Peripheral blood smear · MGG stain.
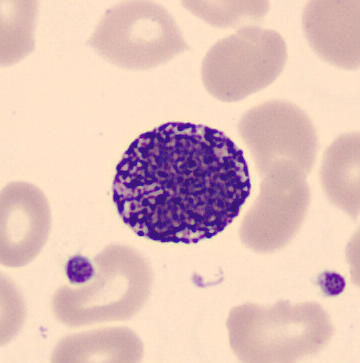

The cell type is basophilic granulocyte.